Bone marrow aspirate smear
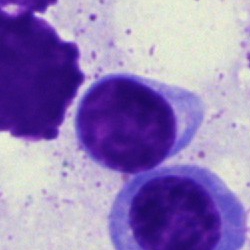 {"cell_type": "lymphocyte", "lineage": "lymphoid"}